Bone marrow aspirate smear
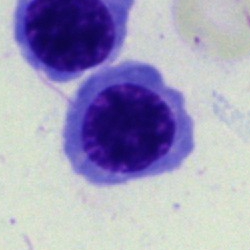
Q: Identify the cell.
A: Nucleated red cell.